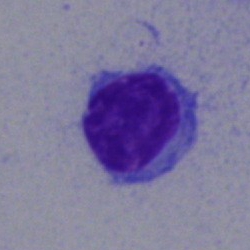The cell type is lymphocyte.